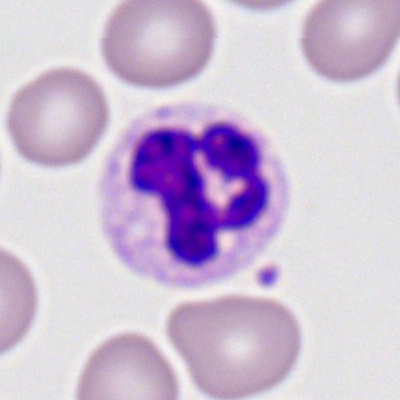

This is a segmented neutrophil.